Bone marrow smear · Pappenheim-stained: 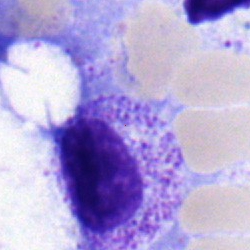

A myelocyte.